Field centered on one cell; 400 by 400 pixels; peripheral blood smear: 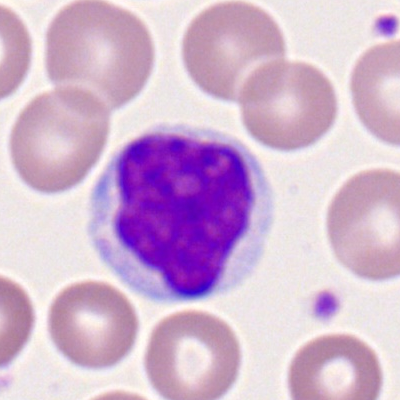

Specimen: peripheral blood smear.
Classification: typical lymphocyte.
Lineage: lymphoid.